250×250 · bone marrow aspirate smear.
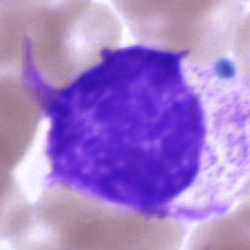

Impression → artifact.